MGG-stained; bone marrow aspirate smear: 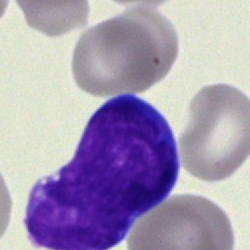 Morphology consistent with a blast cell.